Cropped around one cell. Bone marrow aspirate smear: 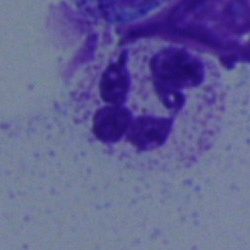
Neutrophil (segmented).